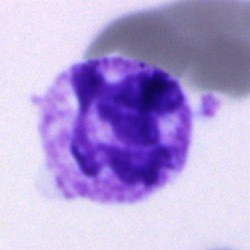

Morphology consistent with a segmented neutrophil.